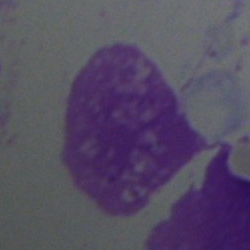

Classification = artefact.